Field centered on one cell; bone marrow smear; brightfield microscopy, 40× oil immersion.
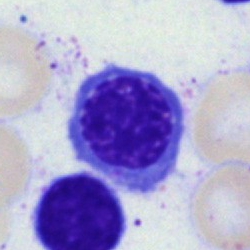Cell type — erythroblast.